Bone marrow smear
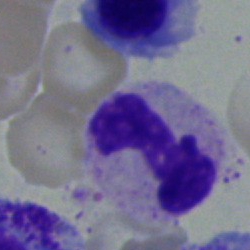
Showing a segmented neutrophil.